Bone marrow smear.
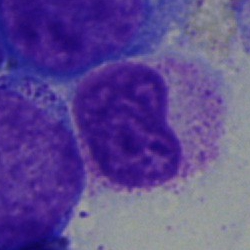

Specimen: bone marrow smear.
Cell type: metamyelocyte.
Lineage: myeloid.